Bone marrow smear · single-cell crop: 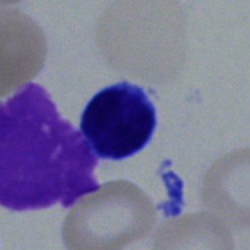 Q: What is shown here?
A: Lymphocyte.